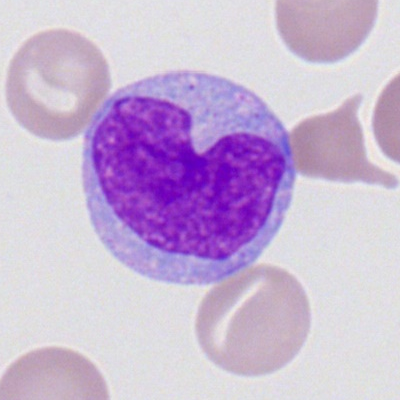 A monocyte.